Bone marrow smear.
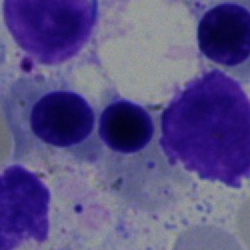
Showing a normoblast.